Peripheral blood smear.
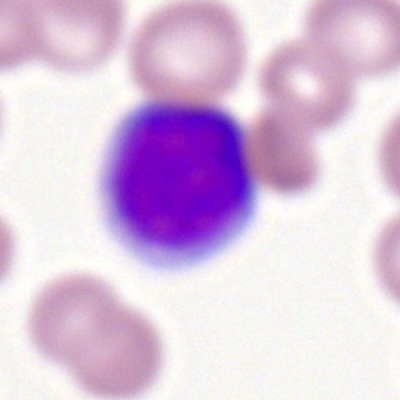
Morphology — lymphocyte.